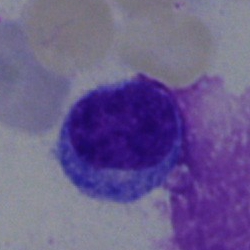

Lymphocyte.